Bone marrow aspirate smear · 40× objective, oil immersion — 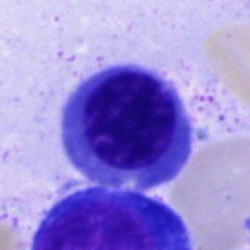Q: What is shown here?
A: A nucleated red blood cell.